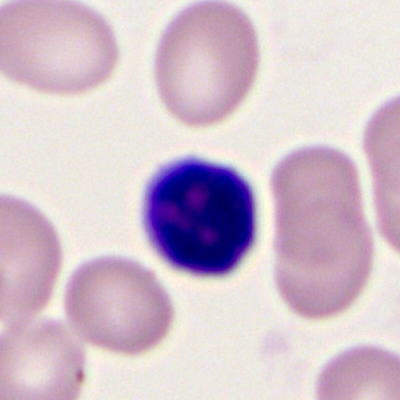 Q: Identify the cell.
A: It is a typical lymphocyte.